Bone marrow aspirate smear — 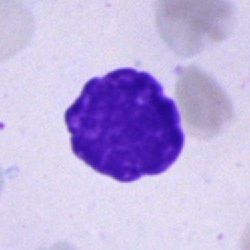Cell type = artifact.